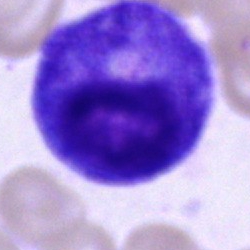
Morphology → progranulocyte.